Bone marrow smear; cropped around one cell — 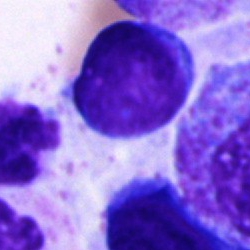

Showing a lymphocyte.